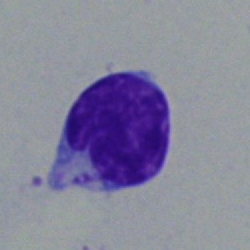 Morphological class: lymphocyte.